Bone marrow aspirate smear. Brightfield, 40× oil-immersion objective.
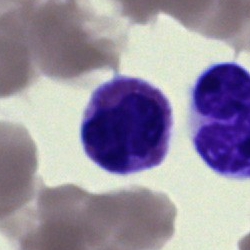
Morphology consistent with an artifact.